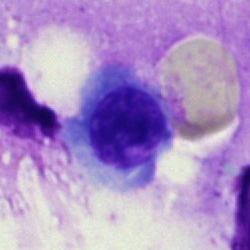

Specimen: bone marrow smear.
Cell: erythroblast.
Lineage: erythroid.